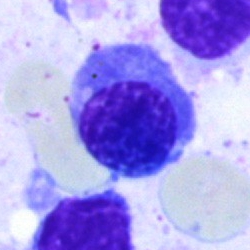This is an erythroblast.